40× objective, oil immersion; bone marrow smear; Pappenheim-stained.
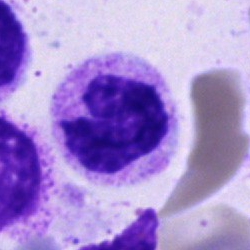
Cell at the center identified as a polymorphonuclear neutrophil.